Bone marrow aspirate smear. Field centered on one cell.
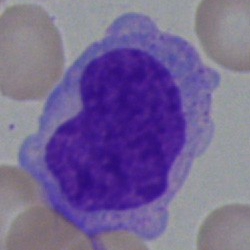

A monocyte.